40× oil immersion; cropped around one cell; bone marrow smear.
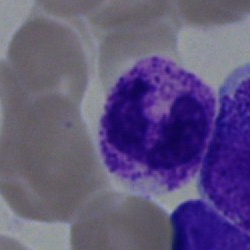
Showing a segmented neutrophil.